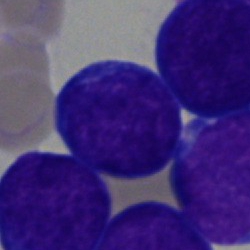The morphological class is blast.